Bone marrow aspirate smear — 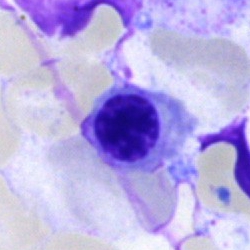This is a nucleated red cell.